Bone marrow smear
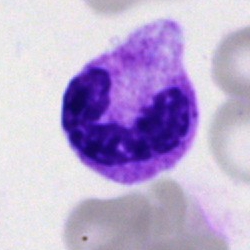

Specimen: bone marrow aspirate smear.
Cell type: neutrophil (segmented).